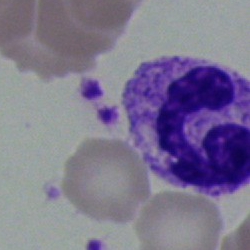
Bone marrow smear showing a neutrophil (segmented).